Cell of interest centered in the field · bone marrow aspirate smear — 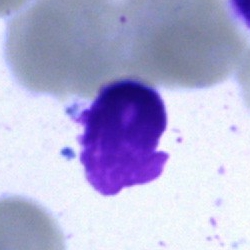
Morphological class: artifact.